100× oil immersion; peripheral blood film
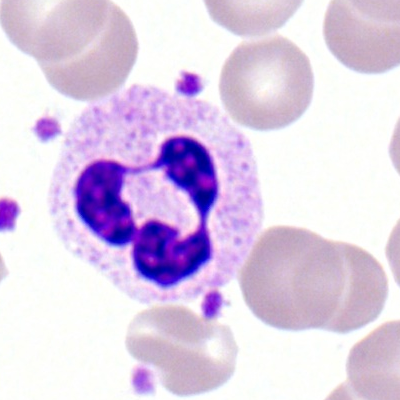

Specimen: peripheral blood film.
Cell type: polymorphonuclear neutrophil.
Lineage: myeloid.